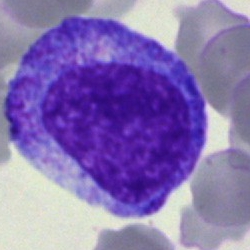Single-cell crop from a bone marrow smear: promyelocyte.